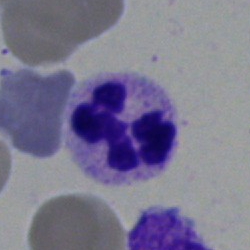Morphology → polymorphonuclear neutrophil.